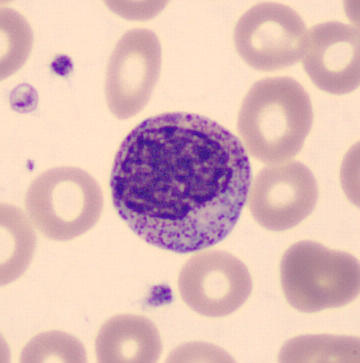Impression — myelocyte.
Acquisition: Peripheral blood smear · 360 by 363 pixels · field centered on one cell.